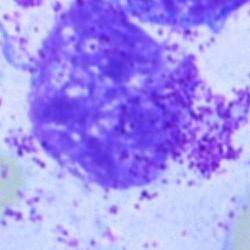
Morphological class — artifact.